Bone marrow smear: 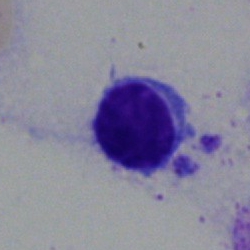Classification: lymphocyte.